Bone marrow smear.
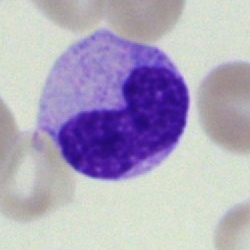
Morphology consistent with a neutrophil (band).